Bone marrow aspirate smear:
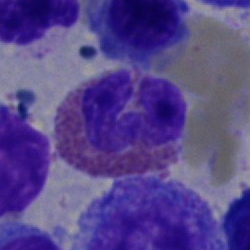
Morphology — eosinophil.